Bone marrow aspirate smear: 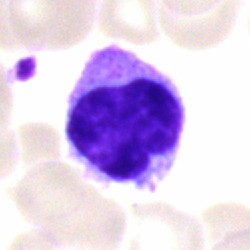

Cell type: lymphocyte.